Bone marrow aspirate smear: 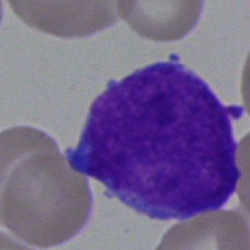 Morphology — blast cell.